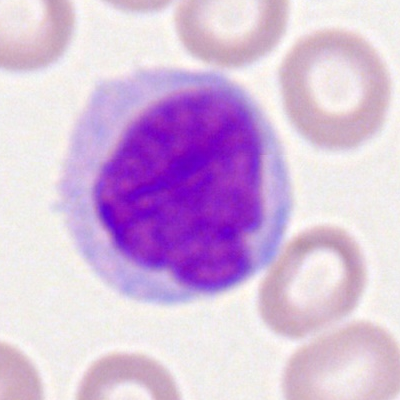 Showing a monocyte.